Bone marrow aspirate smear; 40× objective, oil immersion; cell of interest centered in the field
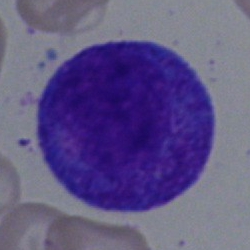

A progranulocyte.